40× objective, oil immersion. Cell of interest centered in the field. Bone marrow smear: 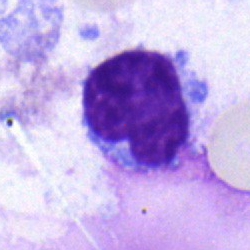 Morphology — lymphocyte.